Bone marrow aspirate smear — 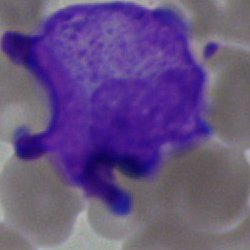 Specimen: bone marrow aspirate smear.
Classification: blast.